Field centered on one cell. MGG stain. Peripheral blood film — 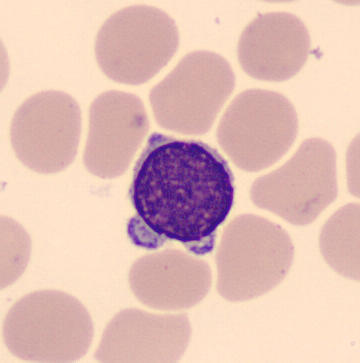
Morphology → lymphocyte.